250 by 250 pixels · bone marrow aspirate smear — 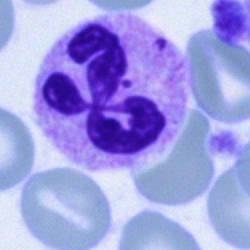
Showing a segmented neutrophil.